250×250 px; bone marrow aspirate smear.
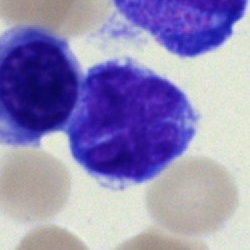 Specimen: bone marrow smear.
Classification: lymphocyte.
Lineage: lymphoid.